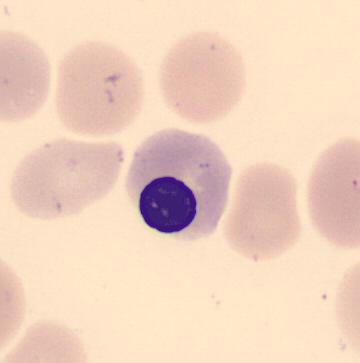

Specimen: peripheral blood film.
Morphological class: nucleated red blood cell.